Pappenheim-stained. Field centered on one cell. Bone marrow smear:
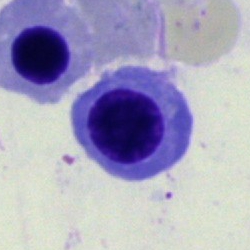Q: What cell is this?
A: This is a nucleated red cell.